Peripheral blood smear
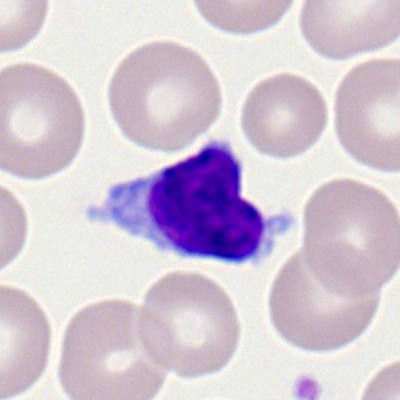
Typical lymphocyte.